250×250 · bone marrow smear
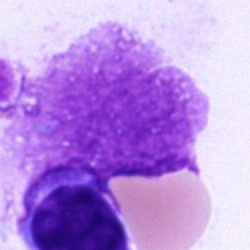
Classification — artifact.